Bone marrow aspirate smear.
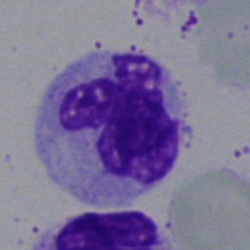 Morphological class: segmented neutrophil.